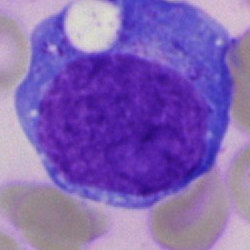Bone marrow aspirate smear, cell at the center — blast cell.